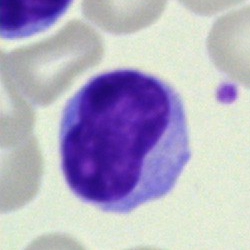
The cell shown is a lymphocyte.